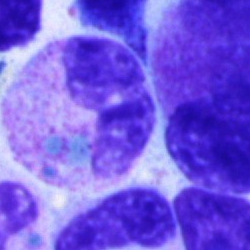 Showing a stab cell.